Bone marrow aspirate smear. Pappenheim-stained. 250×250 px
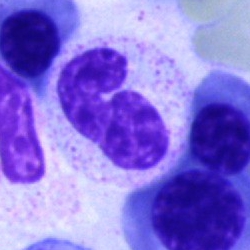
A stab cell.